Bone marrow aspirate smear · 250×250 px
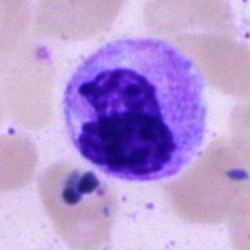
A neutrophil (segmented).